Bone marrow aspirate smear: 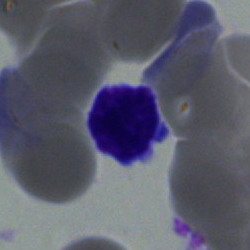 The cell type is lymphocyte.